Bone marrow smear:
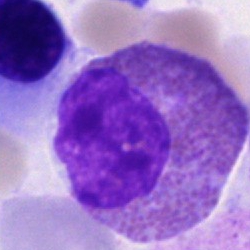 An eosinophilic granulocyte.